Peripheral blood smear:
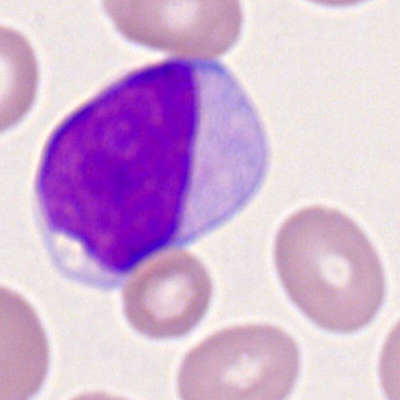

Impression — myeloid blast.